Peripheral blood smear. M8 digital microscope (Precipoint), 100× oil immersion. Cropped around one cell:
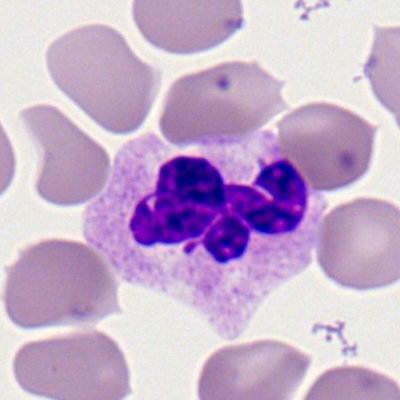 Impression → polymorphonuclear neutrophil.